Bone marrow aspirate smear · 250 by 250 pixels:
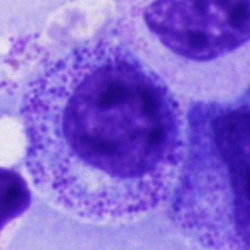

Cell: progranulocyte.